Bone marrow smear:
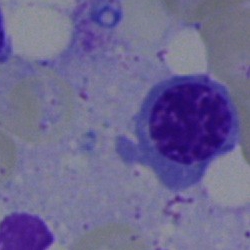

Morphology consistent with a nucleated red blood cell.